40× objective, oil immersion; bone marrow aspirate smear; cell of interest centered in the field: 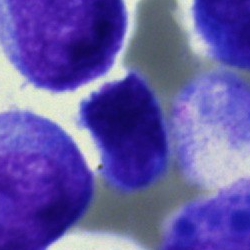

{"cell_type": "lymphocyte", "lineage": "lymphoid"}